Bone marrow smear; 40× objective, oil immersion; Pappenheim-stained:
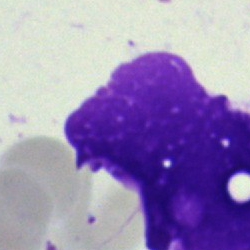 Classification = artefact.